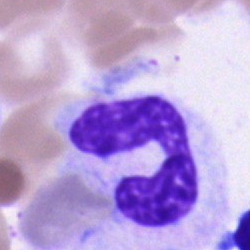

Q: What type of cell is this?
A: Neutrophil (segmented).